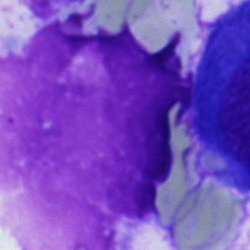

An artifact on a bone marrow smear.